Cell of interest centered in the field; image size 250×250; bone marrow aspirate smear
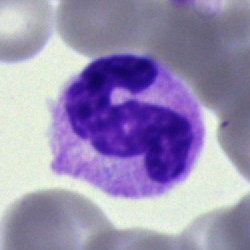

A polymorphonuclear neutrophil.